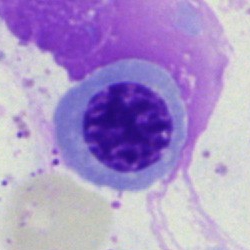

A nucleated red blood cell.